Bone marrow aspirate smear — 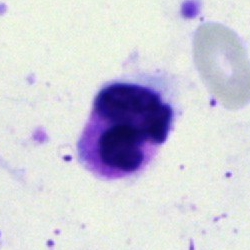
Q: Which cell type is shown here?
A: It is a neutrophil (segmented).